250 by 250 pixels · bone marrow smear · May-Grünwald-Giemsa stain
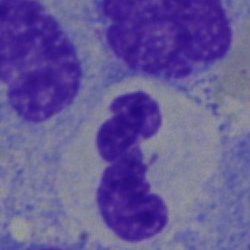

Showing a segmented neutrophil.